Bone marrow smear.
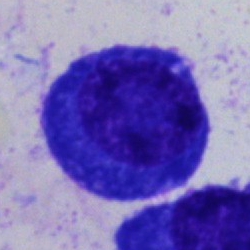This is a plasma cell.